Bone marrow aspirate smear.
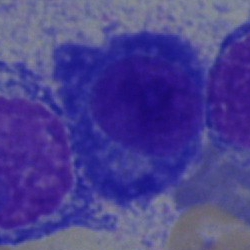

A plasmacyte.